May-Grünwald-Giemsa stain · bone marrow smear · 250×250:
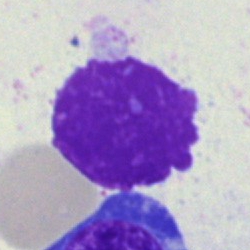
Artefact.